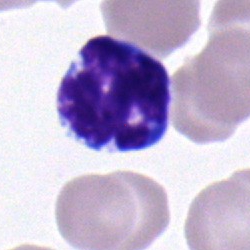
Specimen: bone marrow smear.
Cell type: lymphocyte.
Lineage: lymphoid.